Bone marrow smear. May-Grünwald-Giemsa stain
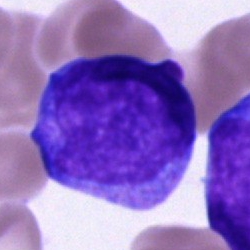

Q: What is the morphological classification of this cell?
A: It is a blast.